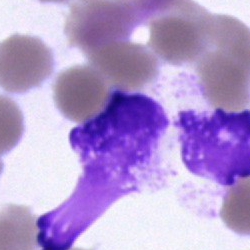An artefact.